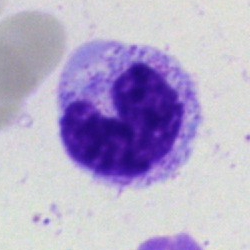
Cell type — band-form neutrophil.